Bone marrow aspirate smear · May-Grünwald-Giemsa stain
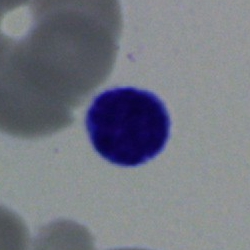
Q: What cell is this?
A: A lymphocyte.